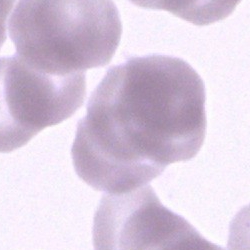
Impression → other cell.